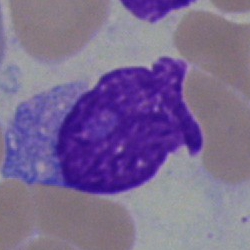
A blast cell.